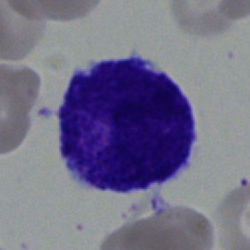

Impression — progranulocyte.